Cell of interest centered in the field · 40× objective, oil immersion · bone marrow smear: 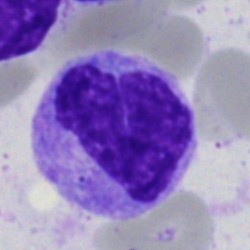Specimen: bone marrow aspirate smear.
Classification: monocyte.